Bone marrow aspirate smear
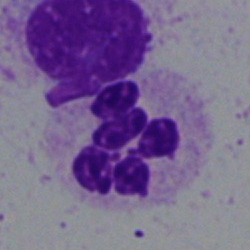 Specimen: bone marrow aspirate smear.
Cell: neutrophil (segmented).